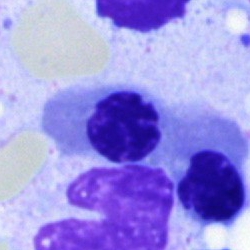

The cell shown is a normoblast.